Bone marrow smear
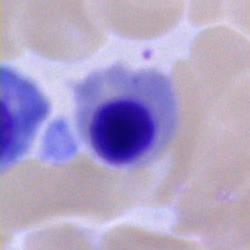

Impression — nucleated red cell.